Cell of interest centered in the field; Pappenheim-stained; bone marrow smear.
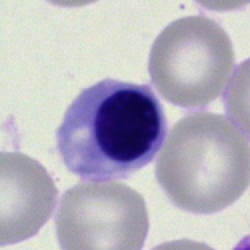

Cell at the center identified as an erythroblast.